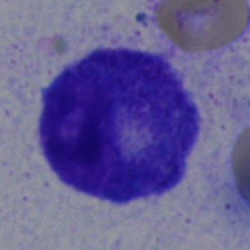

Single-cell crop from a bone marrow smear: progranulocyte.